Bone marrow aspirate smear; 40× objective, oil immersion; cell of interest centered in the field:
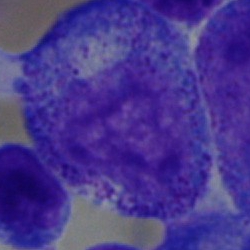Promyelocyte.